Bone marrow aspirate smear: 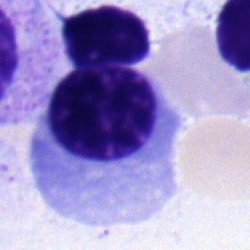
Impression → normoblast.